Bone marrow smear · 250 by 250 pixels:
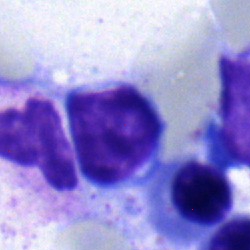

Cell — lymphocyte.